Bone marrow smear:
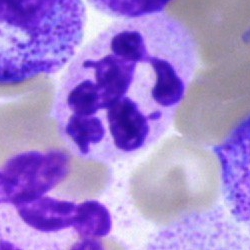

Morphology consistent with a segmented neutrophil.